250×250; bone marrow aspirate smear — 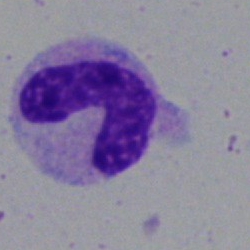Cell type: neutrophil (band).